Peripheral blood film. M8 digital microscope (Precipoint), 100× oil immersion
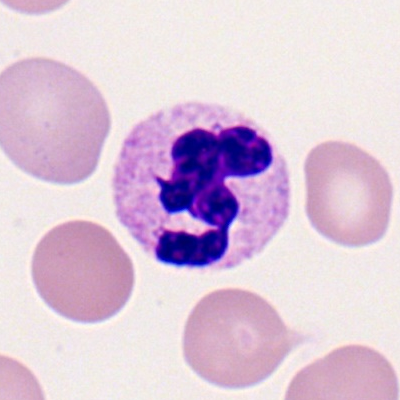

Classification — polymorphonuclear neutrophil.